Bone marrow smear.
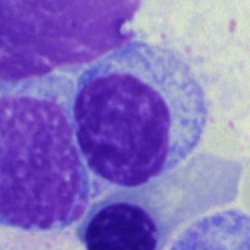

Morphology — lymphocyte.